Bone marrow aspirate smear · 40× oil immersion: 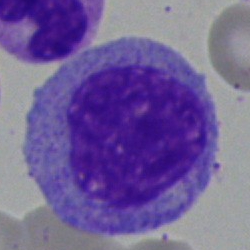Classification — progranulocyte.